Peripheral blood smear
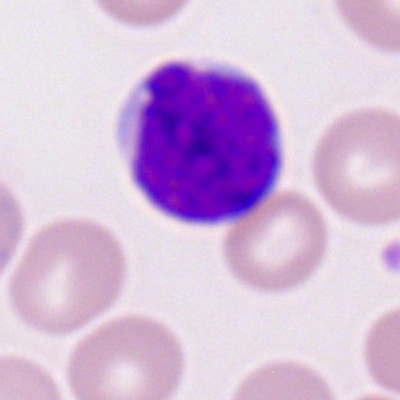
Specimen: peripheral blood film.
Classification: myeloblast.
Lineage: myeloid.